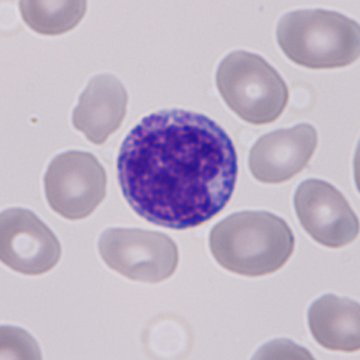
Q: Which cell type is shown here?
A: This is an immature granulocyte (promyelocyte, myelocyte or metamyelocyte).